Bone marrow aspirate smear: 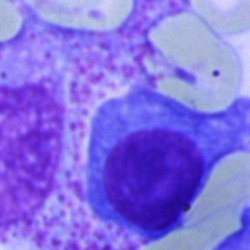
{"cell_type": "plasma cell", "lineage": "lymphoid"}